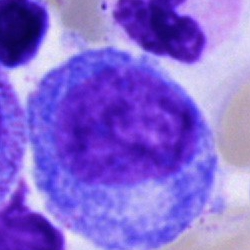
Morphology — promyelocyte.